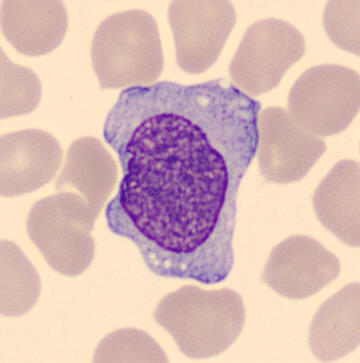
Morphology consistent with a monocyte.
Image: CellaVision DM96; peripheral blood film.